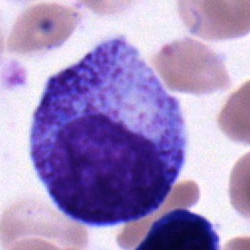

Classification — promyelocyte.